Field centered on one cell · bone marrow aspirate smear · 40× objective, oil immersion — 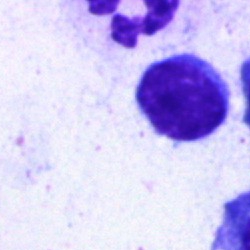
Morphology consistent with a lymphocyte.